400 by 400 pixels; field centered on one cell; peripheral blood film.
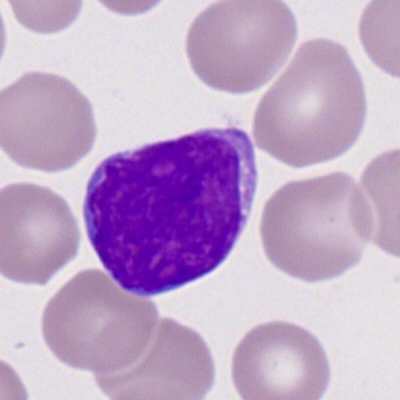The cell shown is a myeloblast.